Bone marrow smear
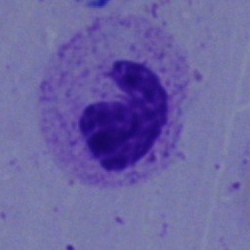
The cell shown is a band neutrophil.